May-Grünwald-Giemsa/Pappenheim stain; bone marrow smear; brightfield, 40× oil-immersion objective
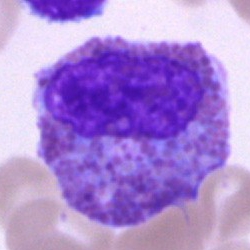 This is an eosinophil.